Bone marrow smear. Field centered on one cell: 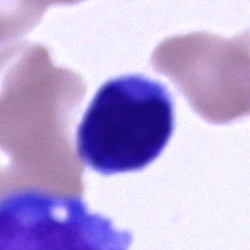This is a lymphocyte.